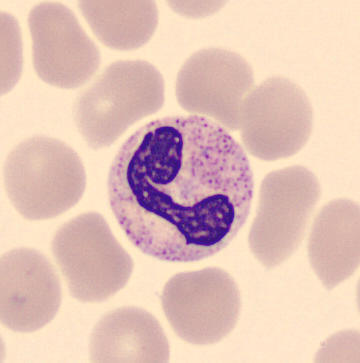
Peripheral blood film; cell of interest centered in the field; MGG stain.
Impression — band-form neutrophil.